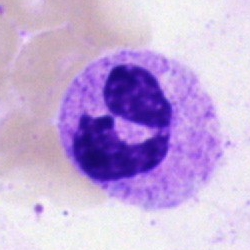

Cell: polymorphonuclear neutrophil.